250×250 · bone marrow smear — 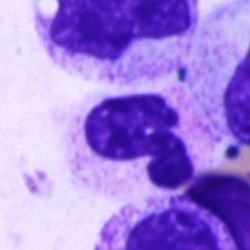

Impression — polymorphonuclear neutrophil.